Bone marrow smear; May-Grünwald-Giemsa stain
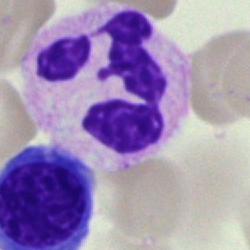

Segmented neutrophil.